Cropped around one cell; bone marrow smear
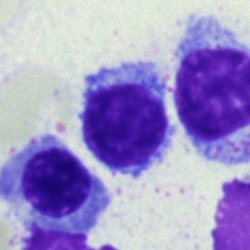

Cell type — lymphocyte.